Bone marrow smear: 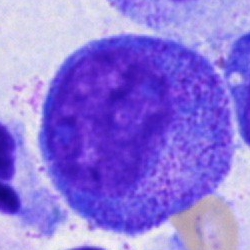

A promyelocyte.